Bone marrow smear
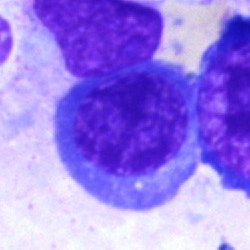Q: What is shown here?
A: A nucleated red cell.